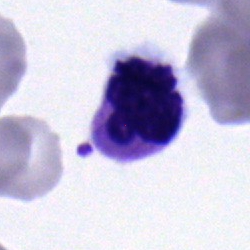
Polymorphonuclear neutrophil.